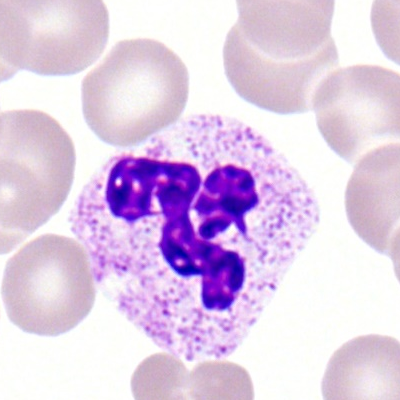{"cell_type": "segmented neutrophil"}